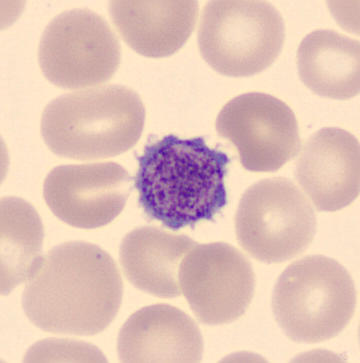

A thrombocyte.